Bone marrow smear:
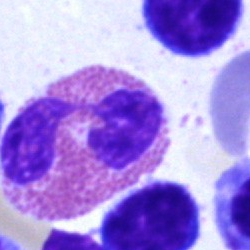{"cell_type": "eosinophilic granulocyte", "lineage": "myeloid"}